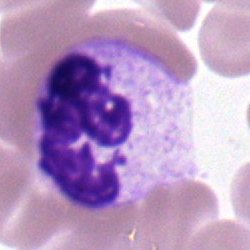Cell type: segmented neutrophil.